Bone marrow aspirate smear:
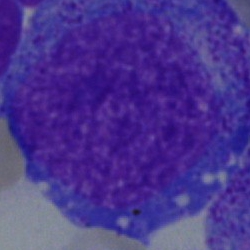A progranulocyte.